Bone marrow smear.
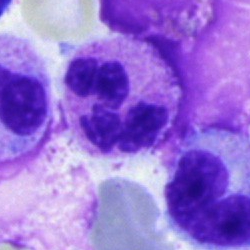

The cell shown is a neutrophil (segmented).